Bone marrow aspirate smear; May-Grünwald-Giemsa stain: 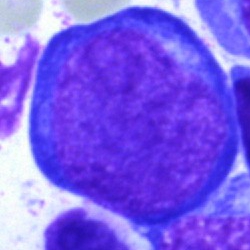Classification = proerythroblast.